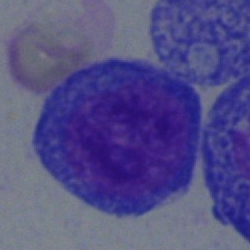 Q: Which cell type is shown here?
A: This is a blast.